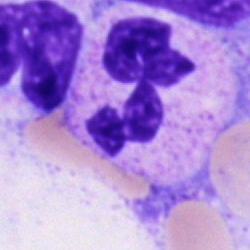Specimen: bone marrow smear.
Morphological class: segmented neutrophil.
Lineage: myeloid.